Bone marrow smear
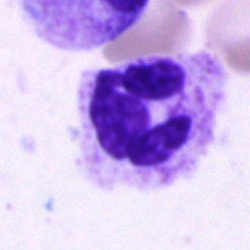
Q: What type of cell is this?
A: A segmented neutrophil.